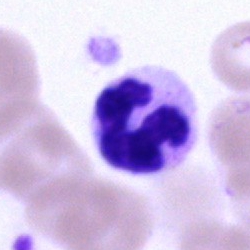
Bone marrow smear showing a polymorphonuclear neutrophil.